Bone marrow aspirate smear; image size 250×250; 40× objective, oil immersion.
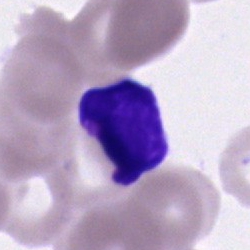The cell is lymphocyte.